Bone marrow aspirate smear — 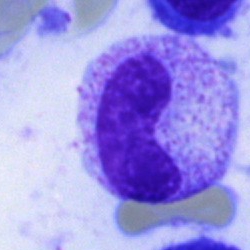 Showing a band neutrophil.